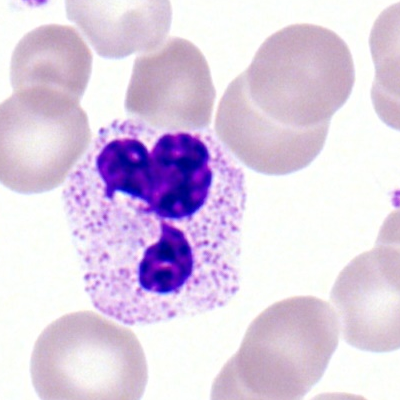
Cell type = segmented neutrophil.